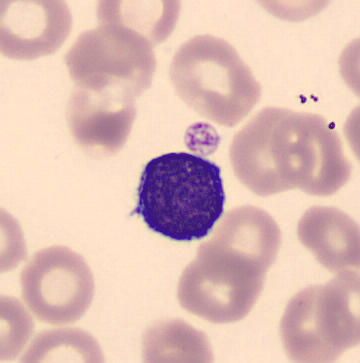Image: Peripheral blood smear.

Morphology consistent with a lymphocyte.